Bone marrow aspirate smear:
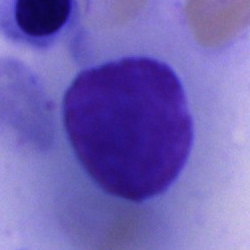
Classification: artifact.